Bone marrow smear:
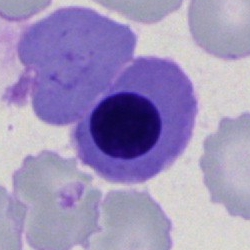 Showing an erythroblast.